Bone marrow smear
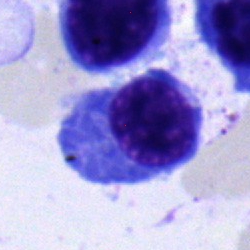Morphological class — plasma cell.